Bone marrow aspirate smear. Single-cell crop:
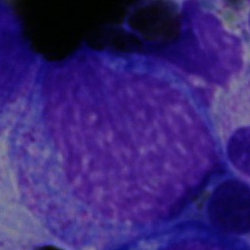

Morphology consistent with a progranulocyte.